Bone marrow aspirate smear:
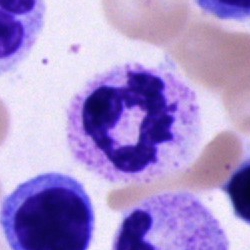This is a neutrophil (segmented).